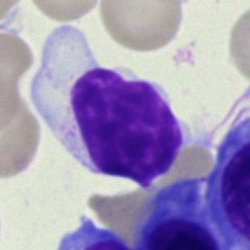The cell shown is a lymphocyte.